Bone marrow aspirate smear:
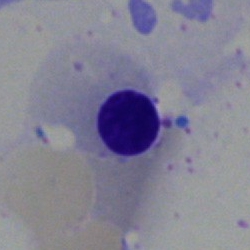 Q: What is shown here?
A: Erythroblast.